Peripheral blood film; Romanowsky-type stain
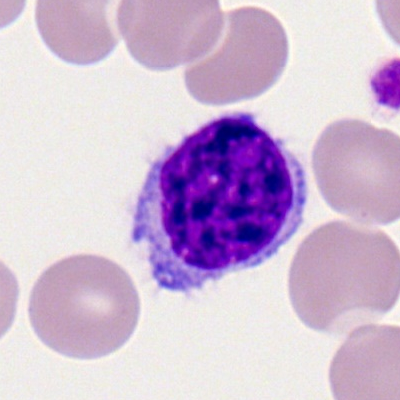Impression → typical lymphocyte.